Bone marrow aspirate smear.
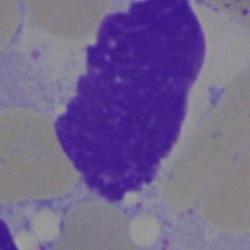 The cell shown is an artifact.